Brightfield, 40× oil-immersion objective · May-Grünwald-Giemsa/Pappenheim stain · bone marrow aspirate smear: 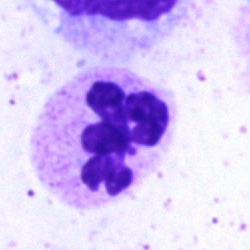
Morphology consistent with a neutrophil (segmented).